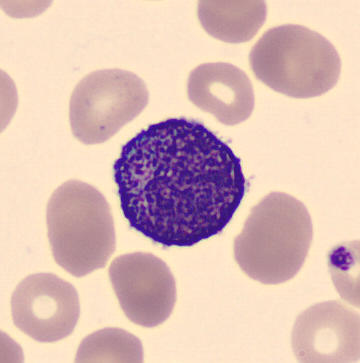Specimen: peripheral blood smear.
Cell: progranulocyte.